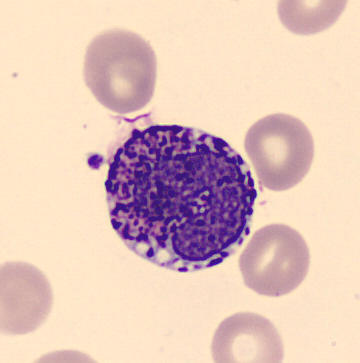 A basophilic granulocyte. Peripheral blood film.